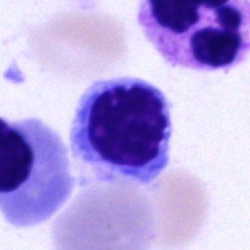Cell — normoblast.